Bone marrow smear · Pappenheim-stained.
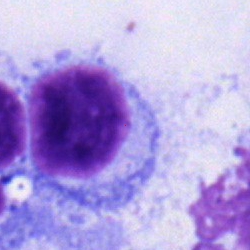Cell at the center identified as a lymphocyte.